Peripheral blood smear.
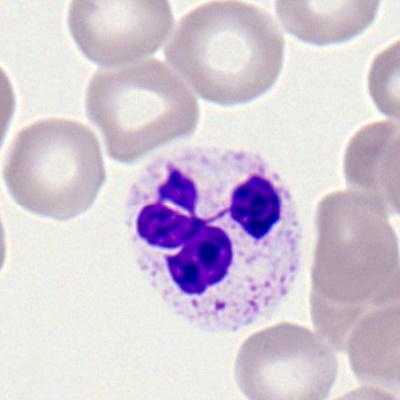 Segmented neutrophil.